Bone marrow smear
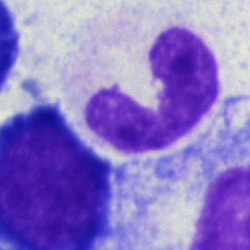Morphological class — neutrophil (band).